Field centered on one cell · bone marrow smear.
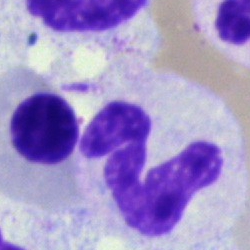The cell shown is a polymorphonuclear neutrophil.